Bone marrow smear. Pappenheim-stained — 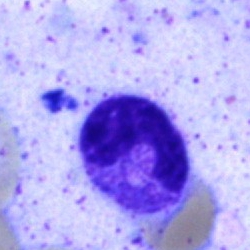

Morphology → band neutrophil.